Peripheral blood smear — 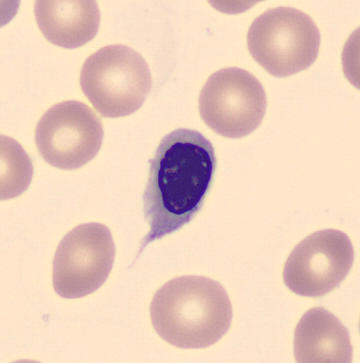
Q: Which cell type is shown here?
A: Nucleated red cell.